Image size 250×250; bone marrow smear.
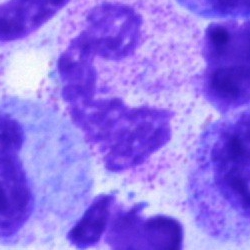

Morphology consistent with a neutrophil (segmented).